Bone marrow smear: 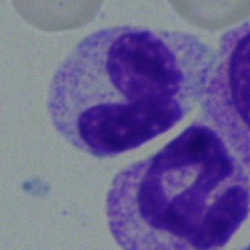
Morphology consistent with a stab cell.